Bone marrow aspirate smear.
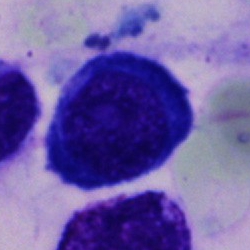
A nucleated red blood cell.